Bone marrow smear: 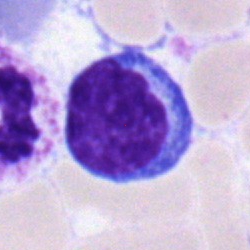The cell is lymphocyte.